Bone marrow aspirate smear — 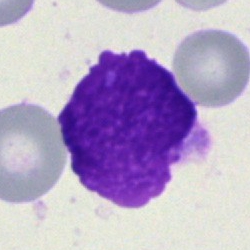Morphology — artefact.